Bone marrow aspirate smear: 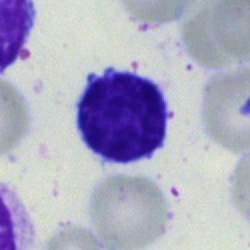
This is a lymphocyte.